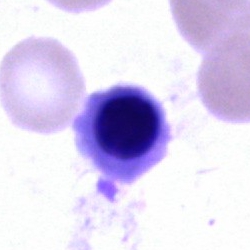
Morphology → normoblast.